Bone marrow smear; brightfield, 40× oil-immersion objective
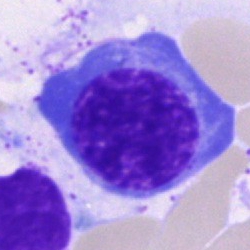

Morphology consistent with a normoblast.